May-Grünwald-Giemsa stain · 40× objective, oil immersion · bone marrow smear:
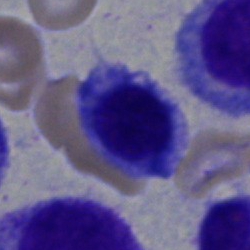Cell — nucleated red blood cell.